Bone marrow aspirate smear — 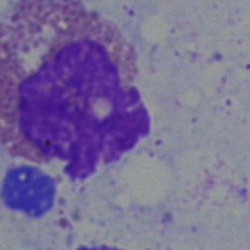 Morphology → eosinophil.